Bone marrow aspirate smear — 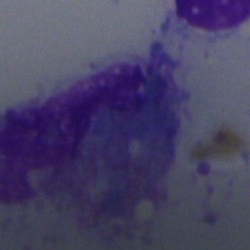Cell — artifact.